Bone marrow aspirate smear
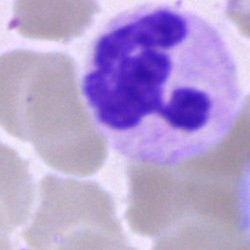

A segmented neutrophil.